Bone marrow aspirate smear.
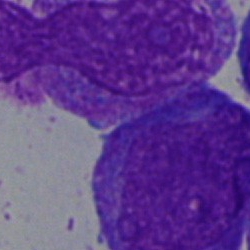
Cell at the center identified as a progranulocyte.